May-Grünwald-Giemsa stain · bone marrow aspirate smear · cropped around one cell
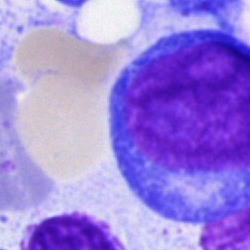Q: Which cell type is shown here?
A: It is a blast.